Bone marrow smear. 40× oil immersion — 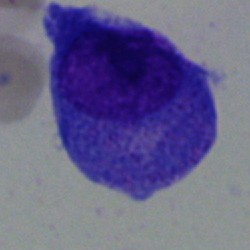This is a plasmacyte.